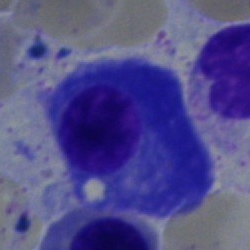Morphology consistent with a plasmacyte.